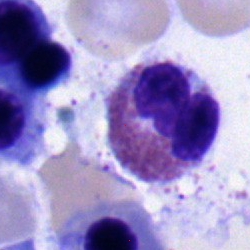

{"cell_type": "eosinophilic granulocyte", "lineage": "myeloid"}